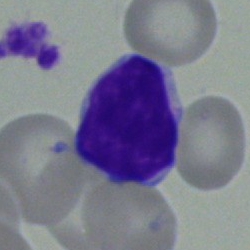Morphological class: lymphocyte.